Cell of interest centered in the field; brightfield microscopy, 40× oil immersion; bone marrow aspirate smear
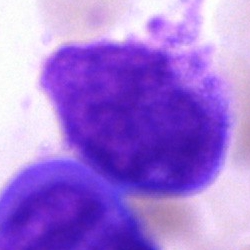
The cell shown is a blast.